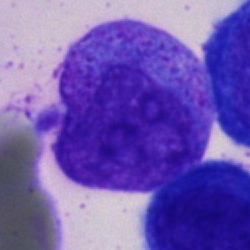
Classification: promyelocyte.